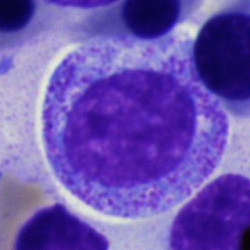
Cell type — myelocyte.